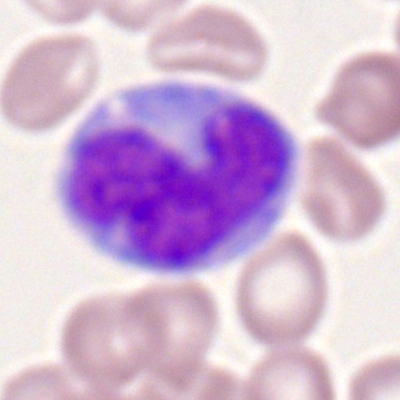Specimen: peripheral blood film.
Cell type: monocyte.
Lineage: myeloid.